Peripheral blood film — 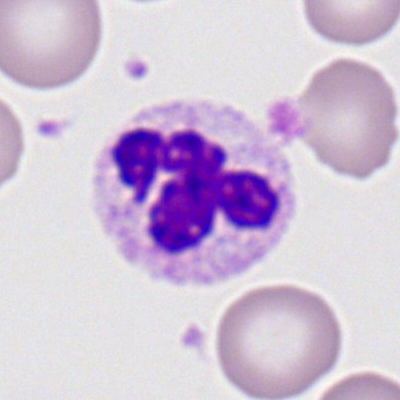 The classification is segmented neutrophil.